Bone marrow smear:
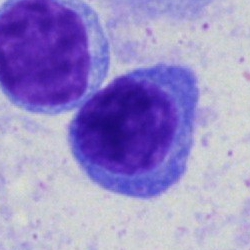

A plasmacyte.